Bone marrow smear
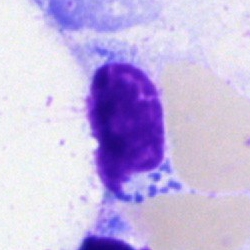 Q: What is shown here?
A: An artifact.